May-Grünwald-Giemsa stain; bone marrow smear; cell of interest centered in the field: 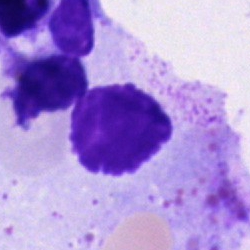
Cell at the center identified as an artefact.